Peripheral blood film; 400×400 px.
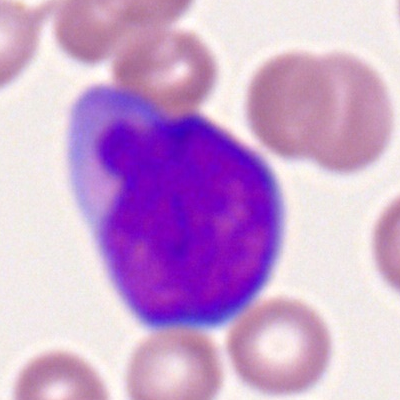Morphology — myeloid blast.